Romanowsky-stained · single-cell crop · peripheral blood film:
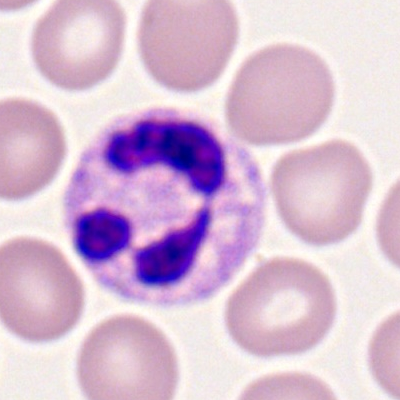 {"cell_type": "polymorphonuclear neutrophil"}